Bone marrow smear: 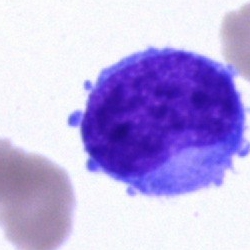

Morphology — blast.